Bone marrow aspirate smear. Brightfield, 40× oil-immersion objective: 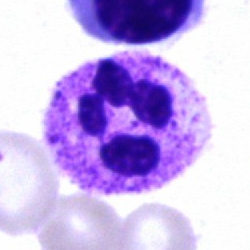 This is a neutrophil (segmented).